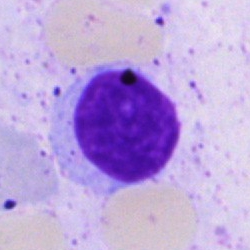 Cell at the center identified as a lymphocyte.